Bone marrow smear.
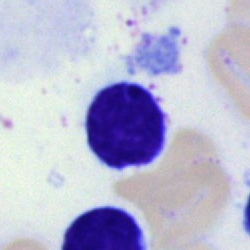
Q: What type of cell is this?
A: A lymphocyte.